Bone marrow smear
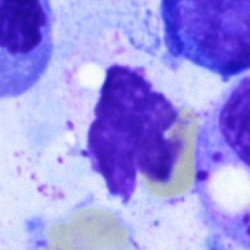
Impression → artefact.